Pappenheim-stained · bone marrow aspirate smear:
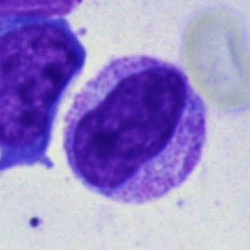
The cell is metamyelocyte.